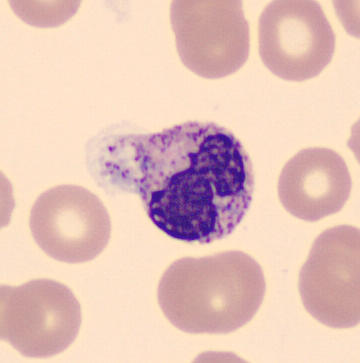 Preparation: Peripheral blood smear. Morphology → neutrophil (band).